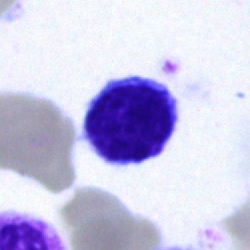 Cell type: lymphocyte.